Bone marrow aspirate smear:
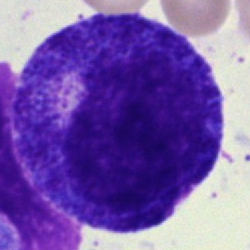 Showing a promyelocyte.